Bone marrow aspirate smear: 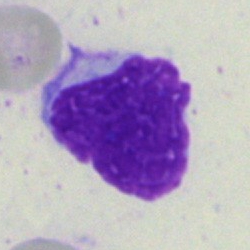 Morphology consistent with an artifact.